Bone marrow smear:
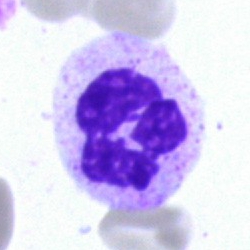
Cell type = polymorphonuclear neutrophil.